Image size 250×250; bone marrow aspirate smear
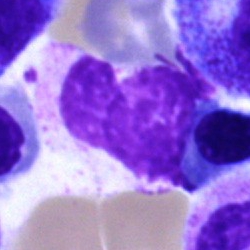 Morphological class: artefact.